Bone marrow aspirate smear.
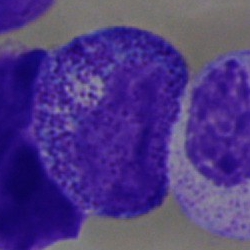
Morphology consistent with a myelocyte.